Cell of interest centered in the field. Bone marrow aspirate smear: 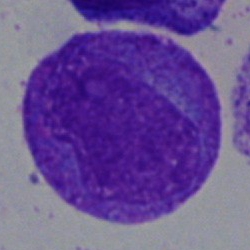 {"cell_type": "promyelocyte", "lineage": "myeloid"}